250×250 px. Bone marrow smear: 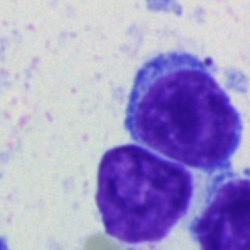
A lymphocyte.